May-Grünwald-Giemsa stain · bone marrow smear — 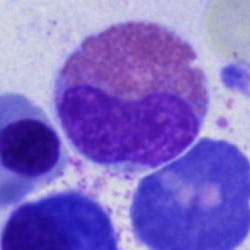The cell shown is an eosinophilic granulocyte.